Peripheral blood film: 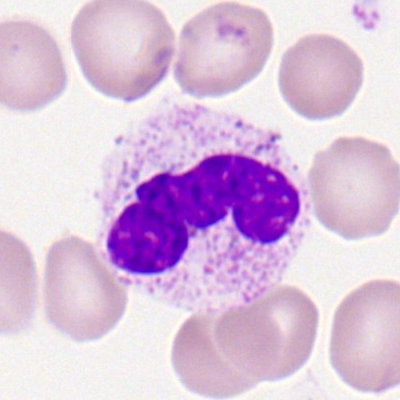 Showing a polymorphonuclear neutrophil.